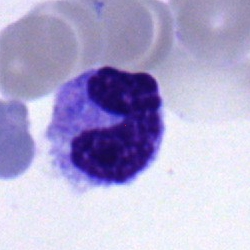
Q: What type of cell is this?
A: It is a band neutrophil.